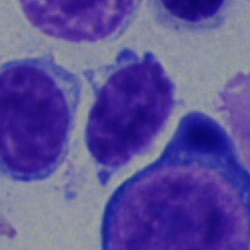 Cell = lymphocyte.